Bone marrow smear: 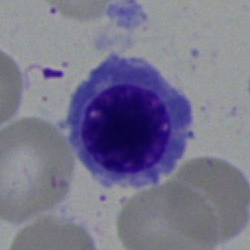

Q: What cell is this?
A: This is a normoblast.